Bone marrow smear — 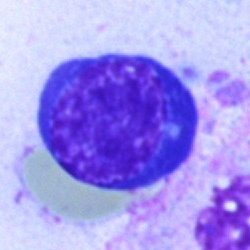 The cell type is normoblast.